40× oil immersion; cell of interest centered in the field; bone marrow smear — 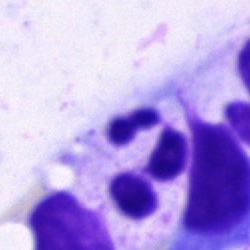
Morphology — segmented neutrophil.